MGG-stained; cell of interest centered in the field; bone marrow smear: 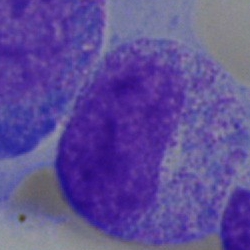 The cell is myelocyte.